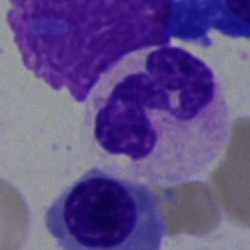
Bone marrow smear showing a segmented neutrophil.